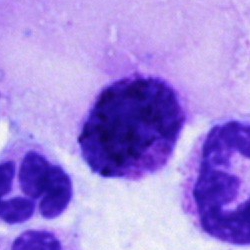This is a basophilic granulocyte.